May-Grünwald-Giemsa stain. Single-cell crop. Bone marrow smear — 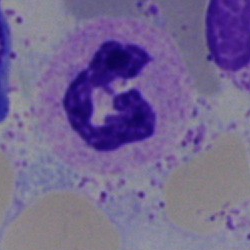 {"cell_type": "neutrophil (segmented)", "lineage": "myeloid"}